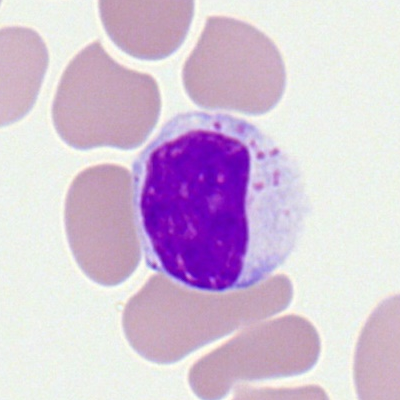{"cell_type": "typical lymphocyte", "lineage": "lymphoid"}